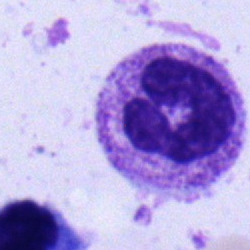Cell type — neutrophil (segmented).